Bone marrow smear · 250×250:
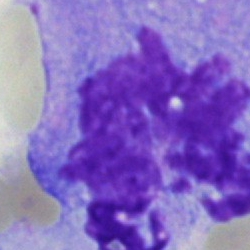 Specimen: bone marrow aspirate smear.
Cell type: artefact.